Single-cell crop · bone marrow aspirate smear:
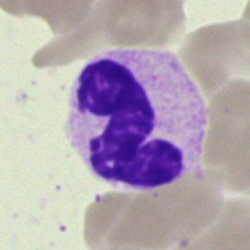

Showing a polymorphonuclear neutrophil.